Bone marrow aspirate smear · field centered on one cell: 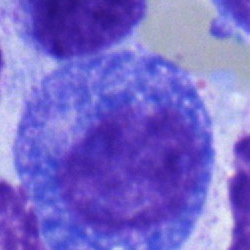
Cell at the center identified as a progranulocyte.